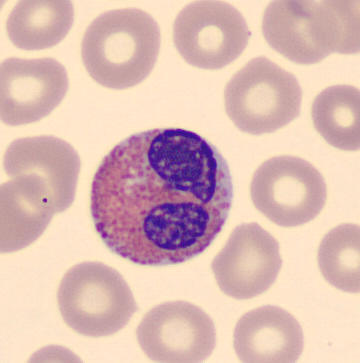 The cell shown is an eosinophilic granulocyte.
Image: CellaVision DM96 · peripheral blood smear.